Cropped around one cell; 250×250; bone marrow smear: 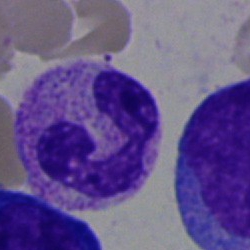 Q: What is shown here?
A: It is a neutrophil (band).